Single-cell crop · bone marrow aspirate smear · image size 250×250
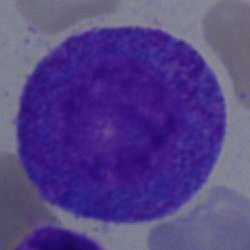
Morphological class = promyelocyte.